Bone marrow smear:
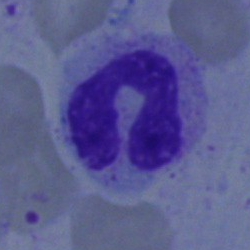

Specimen: bone marrow aspirate smear.
Cell: band neutrophil.